250×250 px · bone marrow aspirate smear · brightfield, 40× oil-immersion objective — 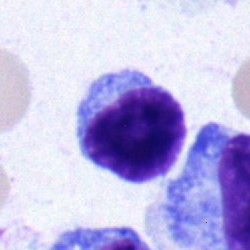

Q: Which cell type is shown here?
A: It is a lymphocyte.